May-Grünwald-Giemsa stain · bone marrow aspirate smear: 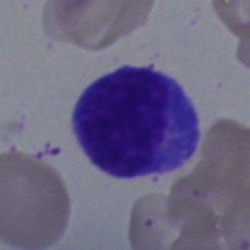 Lymphocyte.